Bone marrow smear: 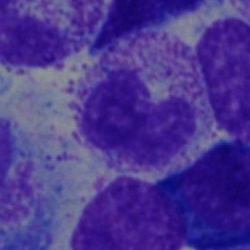Q: Identify the cell.
A: Metamyelocyte.